Bone marrow smear:
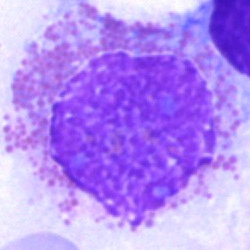

Impression — eosinophil.